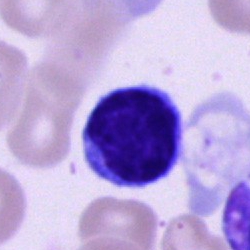

Single-cell crop from a bone marrow smear: lymphocyte.